Brightfield microscopy, 40× oil immersion; bone marrow aspirate smear:
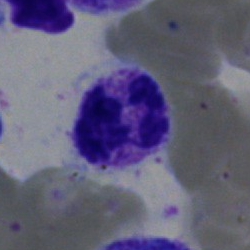 Showing a segmented neutrophil.